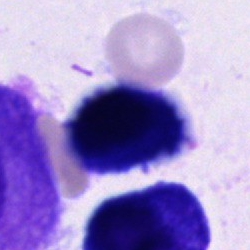
Showing an unidentifiable cell.